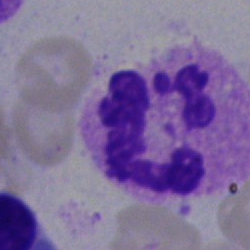

Specimen: bone marrow aspirate smear.
Morphological class: segmented neutrophil.
Lineage: myeloid.